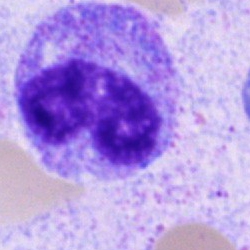

The cell shown is a metamyelocyte.